Bone marrow smear · May-Grünwald-Giemsa stain — 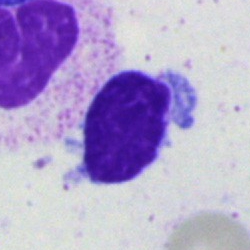

Impression → lymphocyte.